Bone marrow aspirate smear
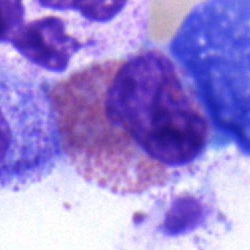

Morphology consistent with an eosinophil.